Bone marrow aspirate smear: 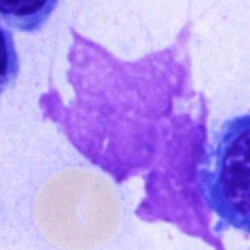
Cell at the center identified as an artifact.